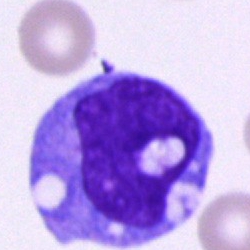 Q: What type of cell is this?
A: This is a monocyte.